Bone marrow aspirate smear.
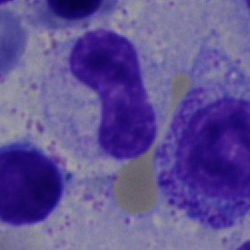Specimen: bone marrow smear.
Cell: neutrophil (band).
Lineage: myeloid.